Brightfield, 40× oil-immersion objective. MGG-stained. Bone marrow smear:
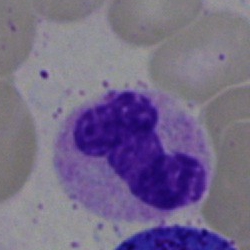Cell: band-form neutrophil.